Bone marrow aspirate smear
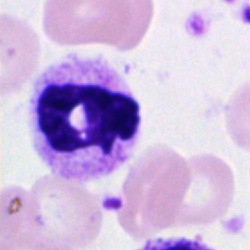

The cell is neutrophil (segmented).